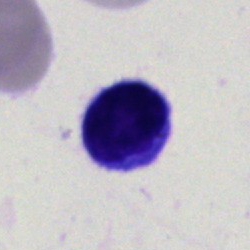
A lymphocyte.